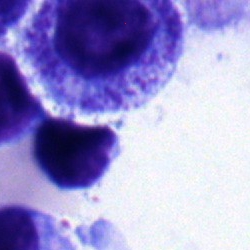 A monocyte.